Bone marrow smear:
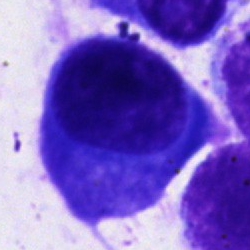 Impression — plasmacyte.